Cell of interest centered in the field · 250×250 · bone marrow aspirate smear: 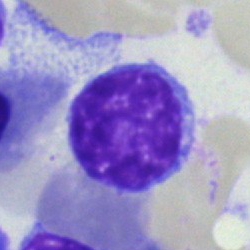 Showing a lymphocyte.